Bone marrow smear — 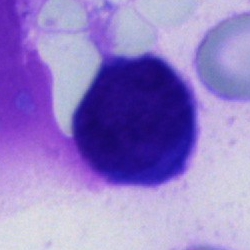Q: What is shown here?
A: This is an unidentifiable cell.